Cell of interest centered in the field; bone marrow smear:
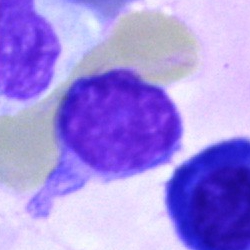 Lymphocyte.